Bone marrow aspirate smear · 40× objective, oil immersion.
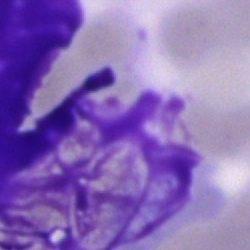 Q: What is shown here?
A: Artifact.